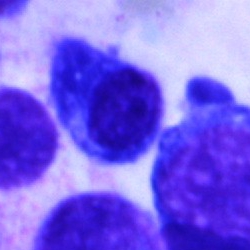The morphological class is plasmacyte.